Bone marrow aspirate smear. Cropped around one cell
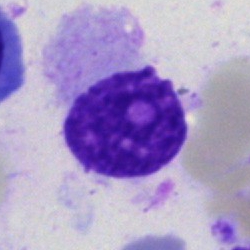

Q: What is shown here?
A: An artifact.